Brightfield, 40× oil-immersion objective · bone marrow smear · 250 by 250 pixels.
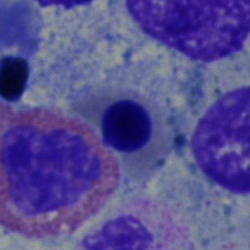This is a nucleated red blood cell.